Single-cell crop. Bone marrow aspirate smear.
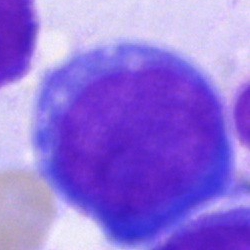 Specimen: bone marrow smear.
Morphological class: blast cell.